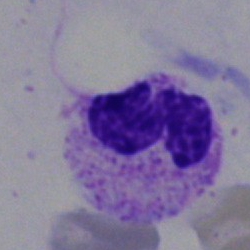 Q: What is the morphological classification of this cell?
A: It is a neutrophil (segmented).